Peripheral blood smear
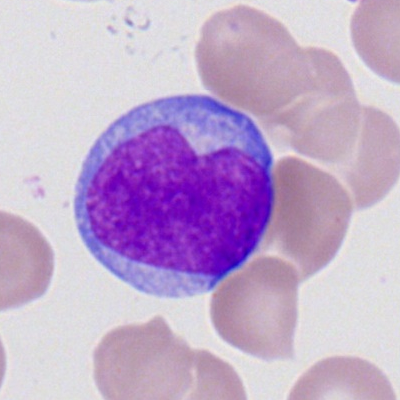
The classification is myeloblast.